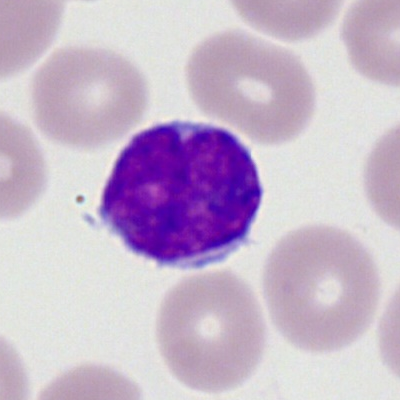

{"cell_type": "typical lymphocyte"}